Bone marrow smear.
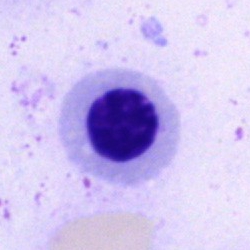 Nucleated red cell.